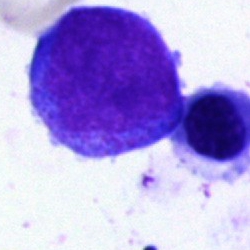
{"cell_type": "blast"}